Bone marrow smear — 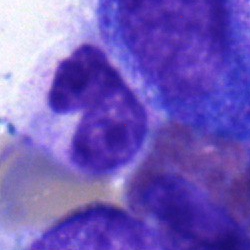The cell shown is a band neutrophil.